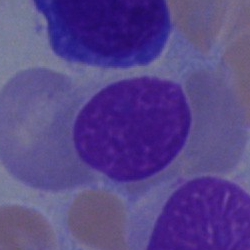Morphological class — artefact.